Peripheral blood film; May Grünwald-Giemsa stain — 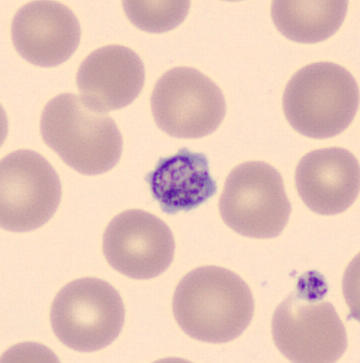

{"cell_type": "platelet (thrombocyte)"}